May-Grünwald-Giemsa stain. Bone marrow aspirate smear — 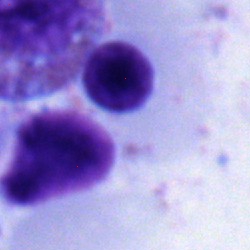Q: What is shown here?
A: This is a nucleated red cell.